250×250 px. Bone marrow aspirate smear. Single-cell crop
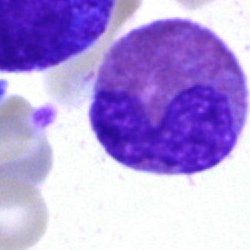{"cell_type": "eosinophil", "lineage": "myeloid"}